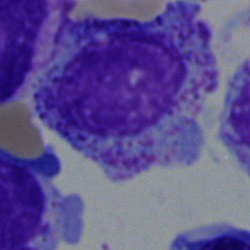Classification — myelocyte.